250×250; cropped around one cell; bone marrow aspirate smear.
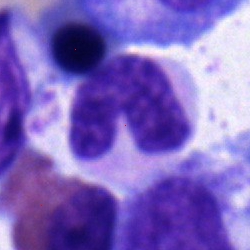

Cell: band-form neutrophil.